Bone marrow smear. Image size 250×250:
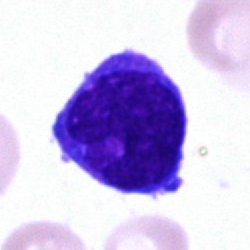
Morphology consistent with a blast.